Brightfield, 40× oil-immersion objective; bone marrow smear
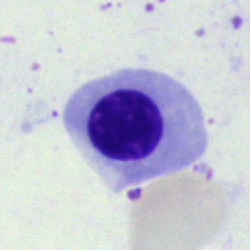
The cell type is normoblast.